Bone marrow smear
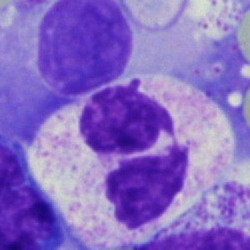

Specimen: bone marrow aspirate smear.
Cell: segmented neutrophil.
Lineage: myeloid.